Bone marrow smear; single-cell crop:
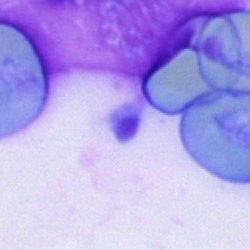
Q: What is shown here?
A: An artefact.